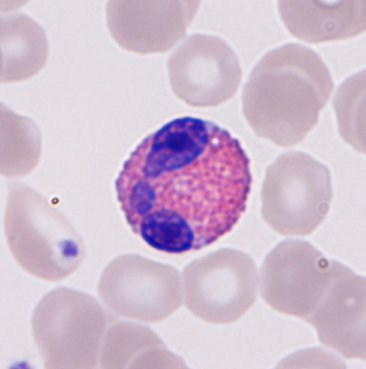
Specimen: peripheral blood smear.
Cell type: eosinophil.
Lineage: myeloid.